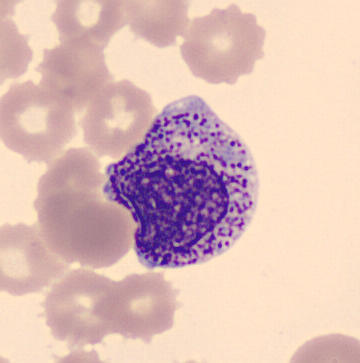
This is a myelocyte.

Peripheral blood smear.